Bone marrow smear: 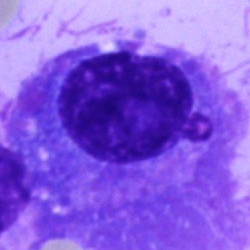Q: Identify the cell.
A: It is a plasmacyte.